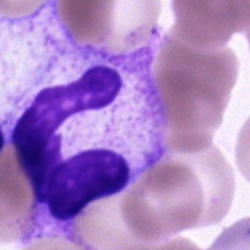

Bone marrow aspirate smear, cell at the center — neutrophil (band).